Bone marrow aspirate smear; MGG-stained; image size 250×250.
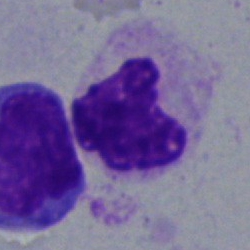
Classification = neutrophil (segmented).